Bone marrow aspirate smear:
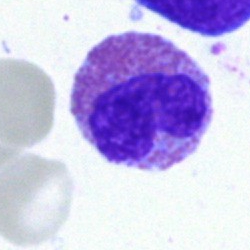Specimen: bone marrow aspirate smear.
Morphological class: eosinophil.